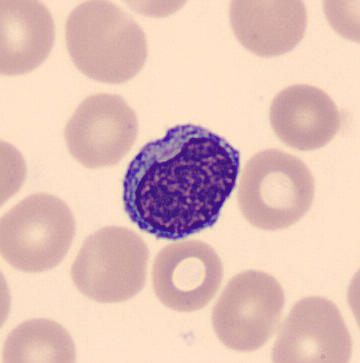
Identified as a lymphocyte. Image: 360×363 · peripheral blood smear.